Bone marrow aspirate smear.
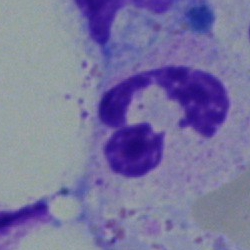Cell type = neutrophil (segmented).